Bone marrow smear; cropped around one cell; MGG-stained:
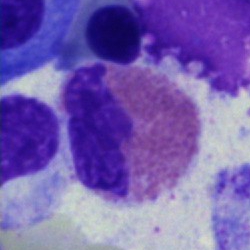 Morphological class — eosinophil.